Bone marrow smear: 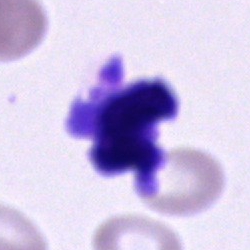

Q: What is the morphological classification of this cell?
A: This is an unidentifiable cell.